Bone marrow smear: 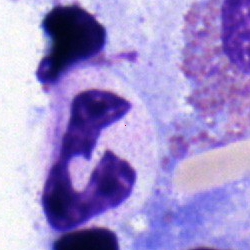Specimen: bone marrow smear.
Classification: segmented neutrophil.
Lineage: myeloid.